Image size 250×250; bone marrow aspirate smear
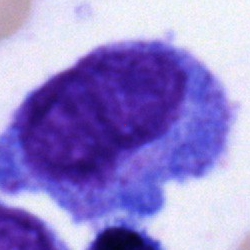 {"cell_type": "blast"}